250×250 px; single-cell crop; bone marrow smear:
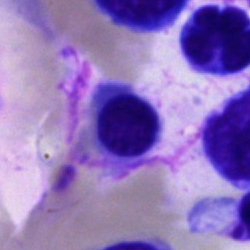Cell type: nucleated red blood cell.